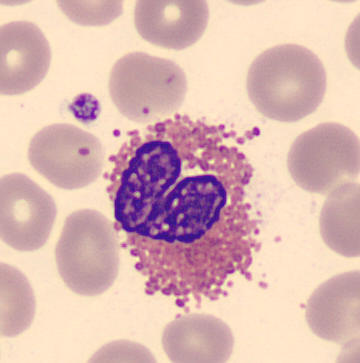 Acquisition: Peripheral blood film; 360 by 363 pixels; May-Grünwald-Giemsa-stained. The cell shown is an eosinophilic granulocyte.